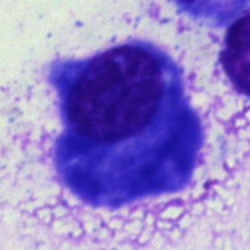
The cell is plasmacyte.